Bone marrow smear; cropped around one cell.
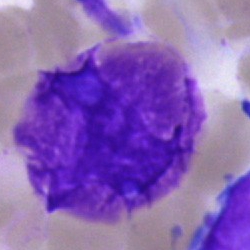

Artefact.